Bone marrow smear — 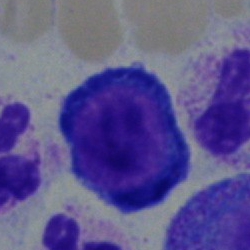A pronormoblast.